250×250 px · bone marrow smear — 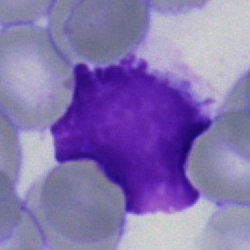 Cell type = artifact.